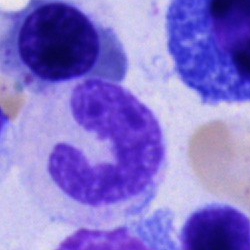
Cell at the center identified as a neutrophil (band).